Bone marrow smear: 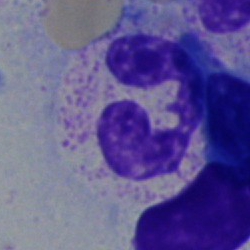 Cell type = segmented neutrophil.